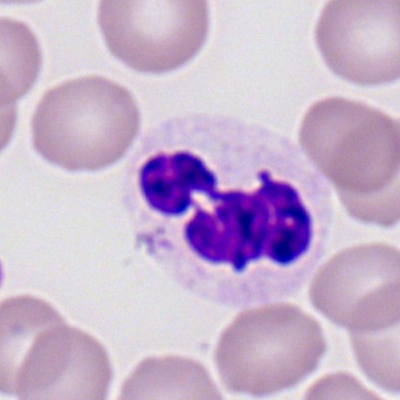

Morphological class = polymorphonuclear neutrophil.